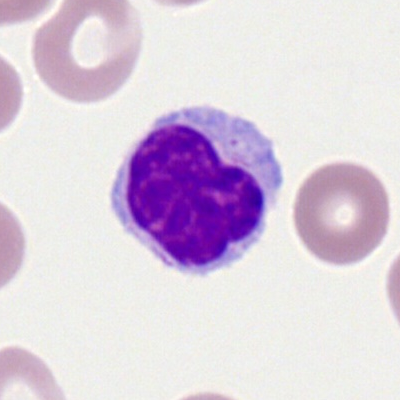Morphological class = typical lymphocyte.